Bone marrow smear — 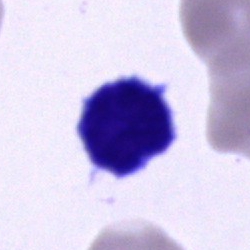 Q: Which cell type is shown here?
A: Lymphocyte.